Single-cell crop; bone marrow smear; 250×250: 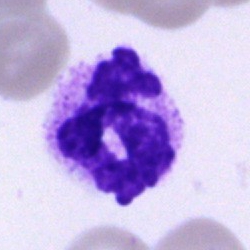

Impression → neutrophil (segmented).